Bone marrow aspirate smear.
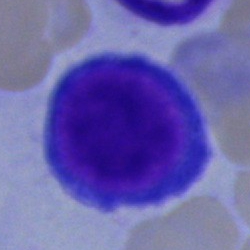 Morphological class — pronormoblast.